Bone marrow aspirate smear. 40× objective, oil immersion.
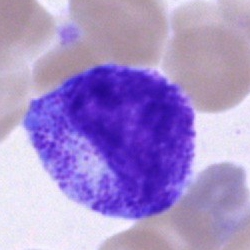Classification = promyelocyte.